40× oil immersion · bone marrow smear — 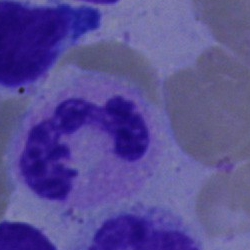 Q: What is shown here?
A: It is a polymorphonuclear neutrophil.